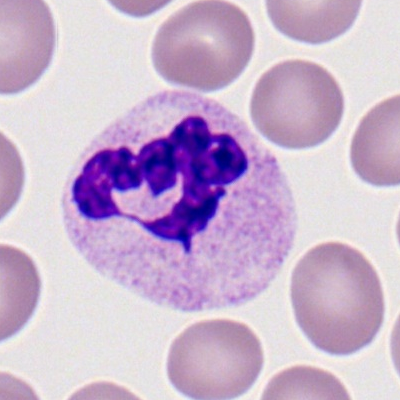Cell type — neutrophil (segmented).